Image size 250×250. Brightfield microscopy, 40× oil immersion. Bone marrow aspirate smear: 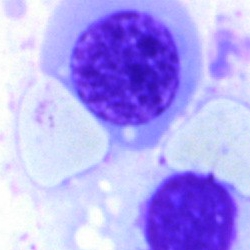Morphology consistent with a nucleated red blood cell.